Bone marrow smear · 250 by 250 pixels:
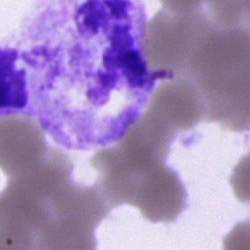
Morphology → artefact.